Bone marrow smear. 250×250:
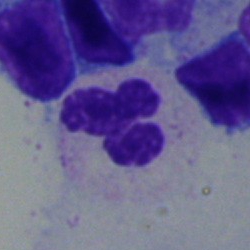

Classification — neutrophil (segmented).